Cropped around one cell; Romanowsky stain; peripheral blood smear.
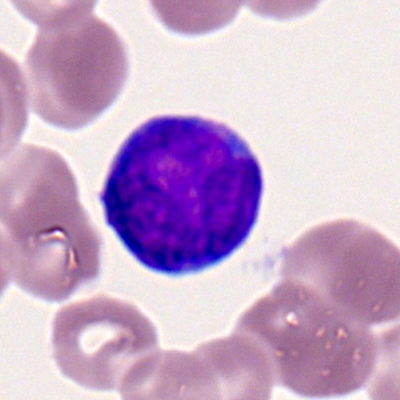Q: Which cell type is shown here?
A: This is a myeloid blast.